Pappenheim-stained; bone marrow aspirate smear; field centered on one cell.
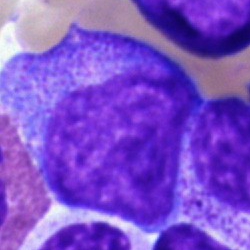 Showing a promyelocyte.